40× objective, oil immersion. Bone marrow aspirate smear — 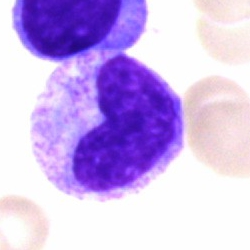

Morphological class: metamyelocyte.